Bone marrow aspirate smear · 250 by 250 pixels: 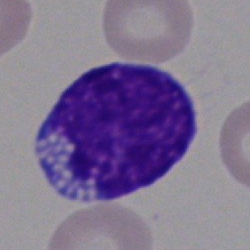

Q: What type of cell is this?
A: It is a blast cell.